Bone marrow aspirate smear:
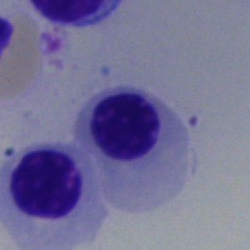
Showing a nucleated red blood cell.